Bone marrow smear.
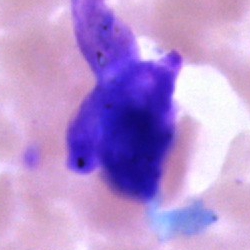 Cell at the center identified as an artifact.